40× oil immersion. Bone marrow smear:
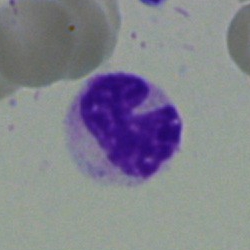Specimen: bone marrow smear.
Cell type: segmented neutrophil.